Bone marrow aspirate smear — 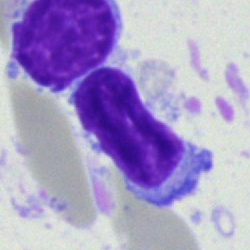
Morphological class: lymphocyte.